Bone marrow smear · image size 250×250 — 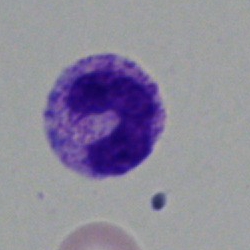 This is a stab cell.